Peripheral blood smear — 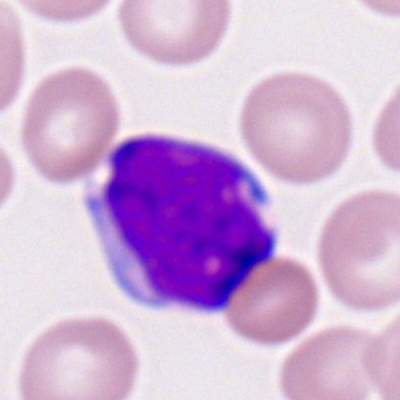 Impression — myeloblast.